Bone marrow aspirate smear · 40× oil immersion
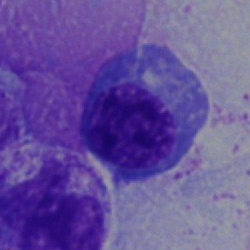The classification is erythroblast.